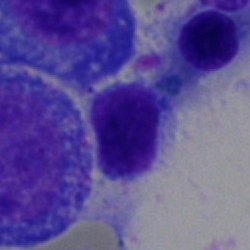
Morphology → lymphocyte.